Bone marrow aspirate smear:
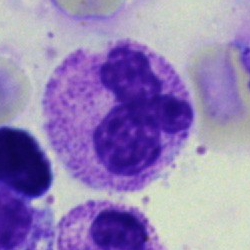
Morphological class — neutrophil (segmented).